250 by 250 pixels · single-cell crop · bone marrow aspirate smear
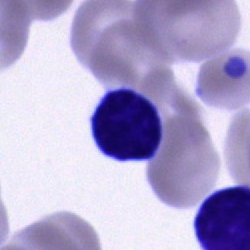
The cell shown is a lymphocyte.